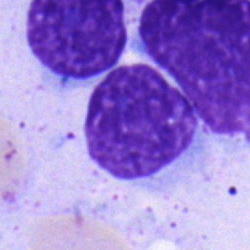A hairy cell on a bone marrow smear.